Bone marrow smear
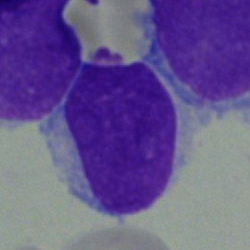Impression → blast.